Bone marrow smear; image size 250×250.
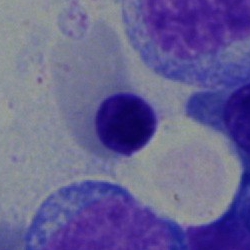 Q: What cell is this?
A: This is a nucleated red blood cell.